Bone marrow aspirate smear; 40× oil immersion
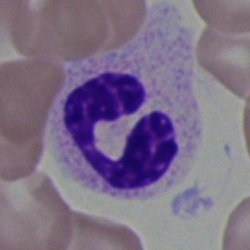

Specimen: bone marrow aspirate smear.
Morphological class: polymorphonuclear neutrophil.
Lineage: myeloid.